May-Grünwald-Giemsa stain. Bone marrow smear. 40× oil immersion — 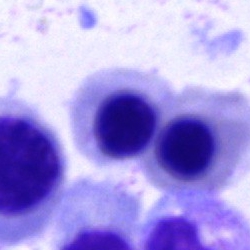

A nucleated red cell.